250×250; bone marrow aspirate smear:
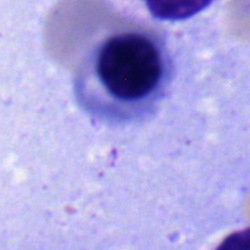Nucleated red cell.